May-Grünwald-Giemsa/Pappenheim stain · bone marrow smear.
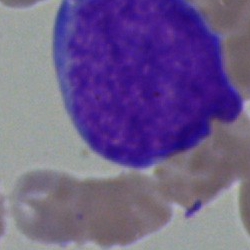
The cell type is blast cell.